Bone marrow smear · Pappenheim-stained.
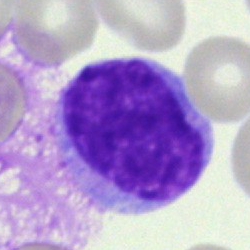Classification — blast cell.